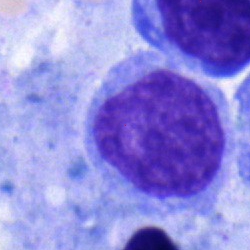

Bone marrow aspirate smear, cell at the center — blast.